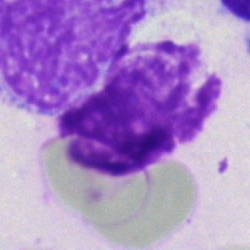
Single-cell crop from a bone marrow smear: artefact.